May-Grünwald-Giemsa/Pappenheim stain. Bone marrow aspirate smear. Image size 250×250: 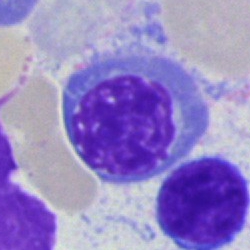Cell: erythroblast.